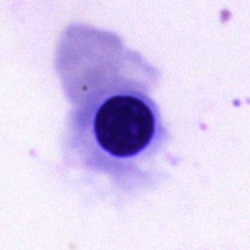
{"cell_type": "erythroblast", "lineage": "erythroid"}